Single-cell crop; bone marrow aspirate smear: 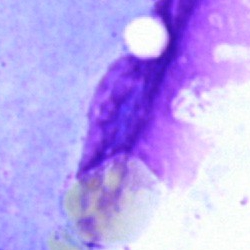
The cell is artefact.